40× objective, oil immersion; May-Grünwald-Giemsa/Pappenheim stain; bone marrow smear.
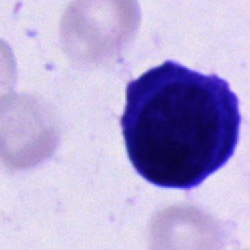Q: What cell is this?
A: It is a plasmacyte.